Bone marrow smear. Image size 250×250.
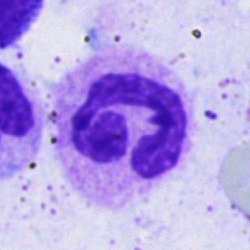Impression — segmented neutrophil.